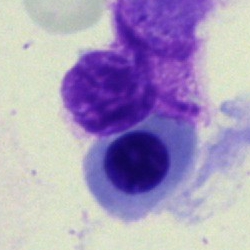 Cell — nucleated red blood cell.